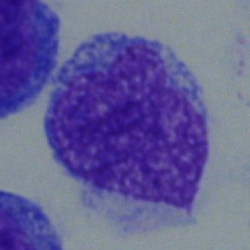

Showing a blast.